Peripheral blood smear.
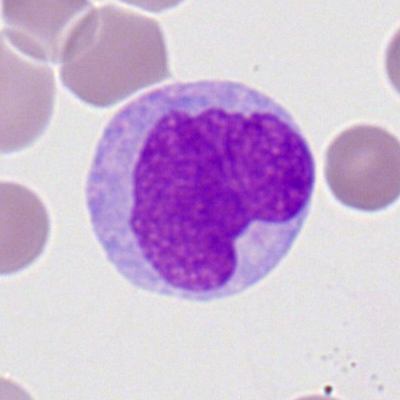

This is a monocyte.